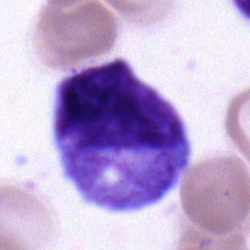 {"cell_type": "myelocyte", "lineage": "myeloid"}